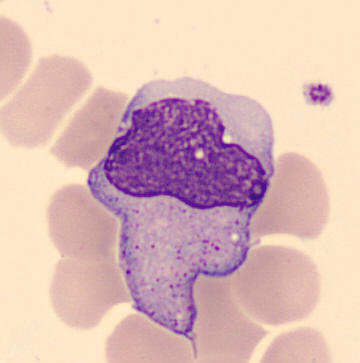
Acquisition: Peripheral blood smear. Q: Identify the cell.
A: It is a monocyte.